Bone marrow smear
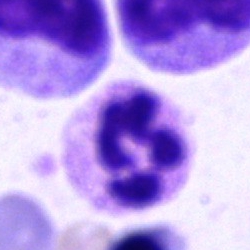Q: What type of cell is this?
A: It is a segmented neutrophil.